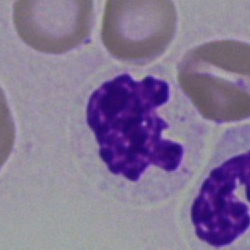 Bone marrow smear showing a polymorphonuclear neutrophil.